Bone marrow smear
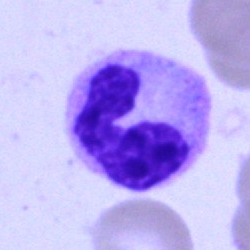 Q: Identify the cell.
A: This is a polymorphonuclear neutrophil.